250×250 px; bone marrow aspirate smear — 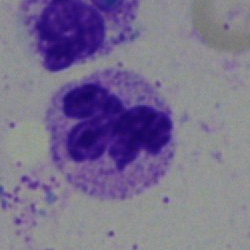

A polymorphonuclear neutrophil.